Brightfield, 40× oil-immersion objective · bone marrow aspirate smear · May-Grünwald-Giemsa/Pappenheim stain:
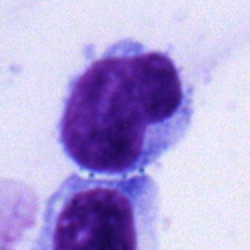

Impression — lymphocyte.